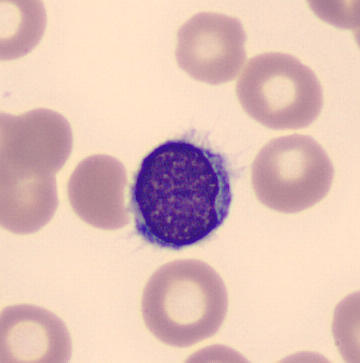
Impression — lymphocyte.
Peripheral blood smear; field centered on one cell.